Bone marrow smear · Pappenheim-stained — 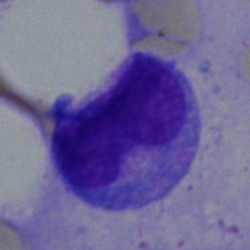

Cell at the center identified as a monocyte.